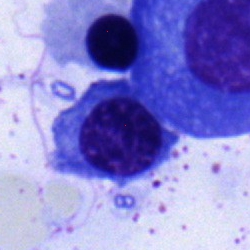Showing a nucleated red blood cell.